Bone marrow aspirate smear:
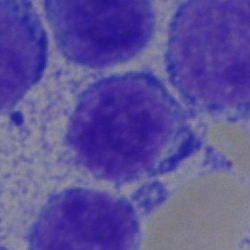

This is a lymphocyte.